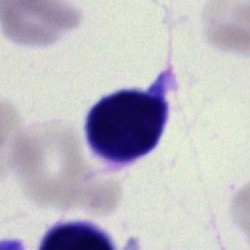Cell type: lymphocyte.